Bone marrow smear
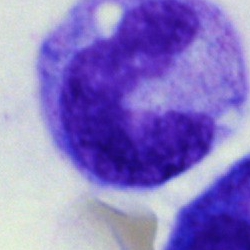A band neutrophil.